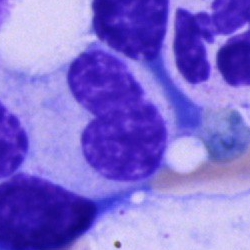{"cell_type": "band-form neutrophil", "lineage": "myeloid"}